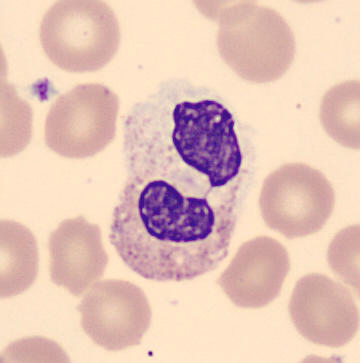 Specimen: peripheral blood film.
Morphological class: neutrophil (segmented).